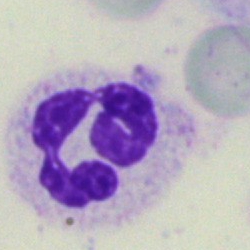The cell is neutrophil (segmented).